40× objective, oil immersion · bone marrow aspirate smear
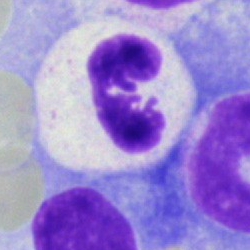 This is a segmented neutrophil.